Field centered on one cell · MGG-stained · bone marrow aspirate smear.
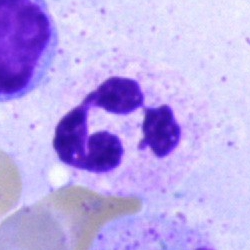

The cell shown is a polymorphonuclear neutrophil.